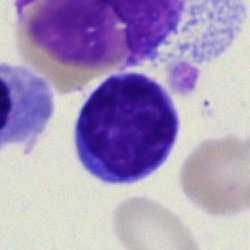
Specimen: bone marrow aspirate smear.
Cell: lymphocyte.
Lineage: lymphoid.